Bone marrow smear: 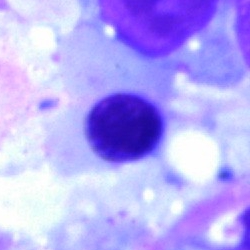Cell type = erythroblast.